Bone marrow smear; 40× oil immersion; 250×250
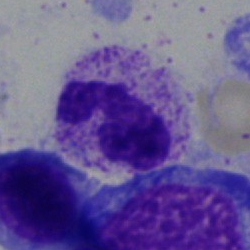 The cell is polymorphonuclear neutrophil.